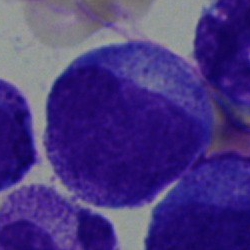

The cell is progranulocyte.